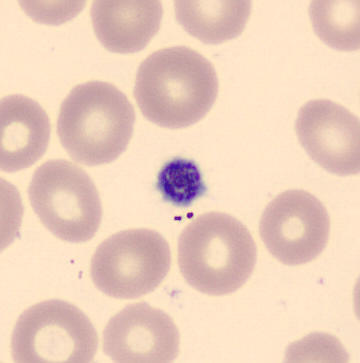Q: What is this?
A: Platelet (thrombocyte).